Bone marrow aspirate smear; May-Grünwald-Giemsa/Pappenheim stain; 40× oil immersion:
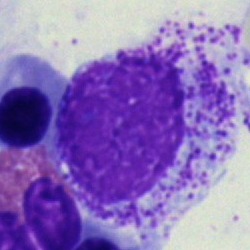
Impression → myelocyte.